Bone marrow aspirate smear · May-Grünwald-Giemsa stain
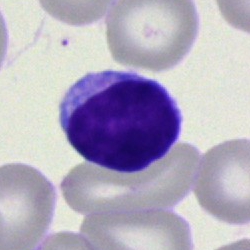Specimen: bone marrow aspirate smear.
Cell type: lymphocyte.
Lineage: lymphoid.